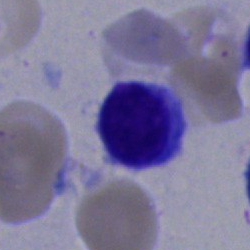

Specimen: bone marrow aspirate smear.
Cell: lymphocyte.
Lineage: lymphoid.